Bone marrow aspirate smear:
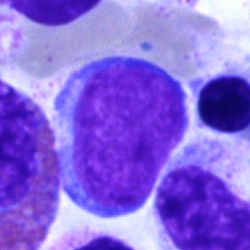Cell type = lymphocyte.